Bone marrow smear:
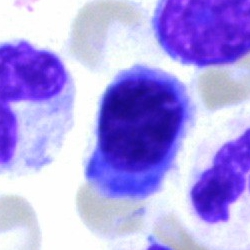
The classification is nucleated red cell.